Bone marrow smear: 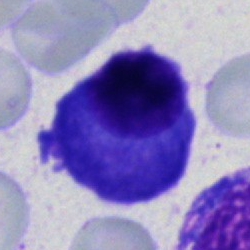

{"cell_type": "plasma cell"}